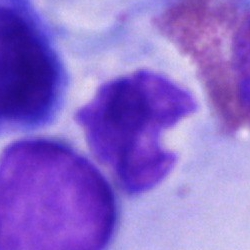
Q: What is shown here?
A: It is an artefact.